Bone marrow smear: 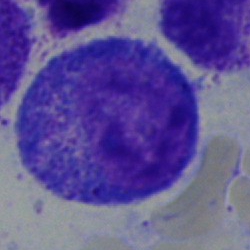

Showing a promyelocyte.